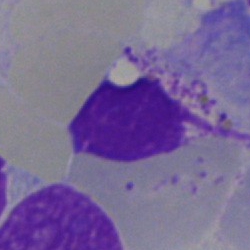
Specimen: bone marrow aspirate smear.
Cell type: artifact.